Bone marrow aspirate smear.
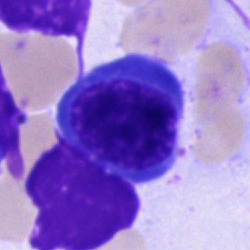
The classification is normoblast.